Bone marrow aspirate smear:
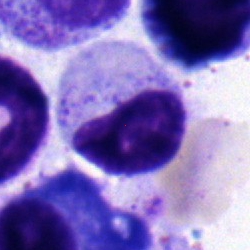Q: Identify the cell.
A: This is a metamyelocyte.